Peripheral blood smear: 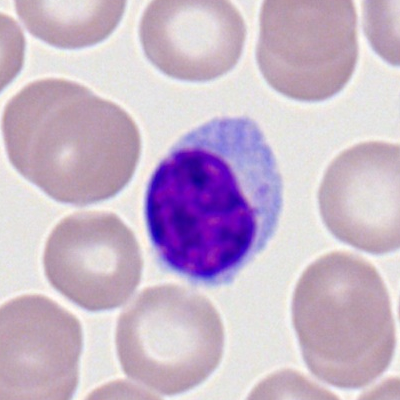Morphology consistent with a lymphocyte.